Bone marrow aspirate smear.
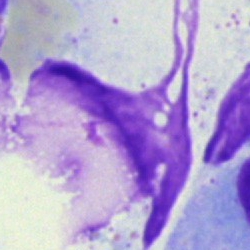

This is an artefact.